40× objective, oil immersion. Bone marrow smear
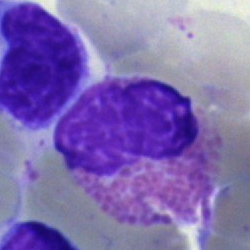

Impression → eosinophil.